Bone marrow aspirate smear.
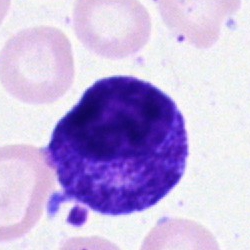

Specimen: bone marrow smear.
Cell: promyelocyte.
Lineage: myeloid.